Bone marrow aspirate smear.
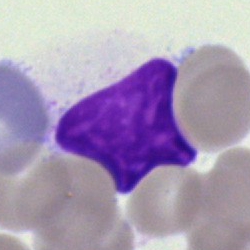
Specimen: bone marrow aspirate smear.
Cell: artefact.